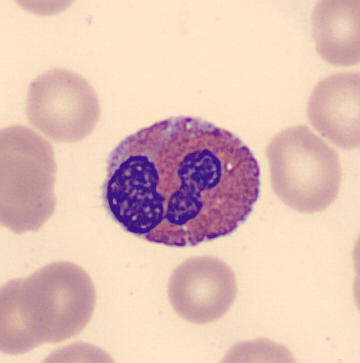

Q: What type of cell is this?
A: Eosinophil. Acquisition: Peripheral blood smear.